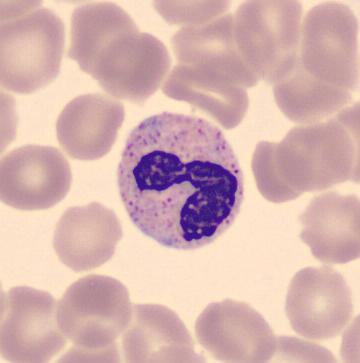

Morphology — neutrophil (band).